Bone marrow smear — 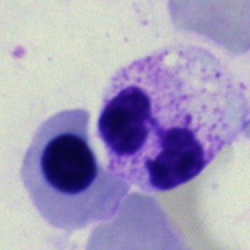 Morphology → polymorphonuclear neutrophil.